250×250 px; bone marrow aspirate smear:
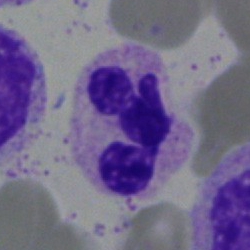Cell type: polymorphonuclear neutrophil.